Image size 250×250. Bone marrow smear — 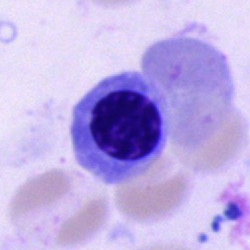Q: What is shown here?
A: A nucleated red cell.